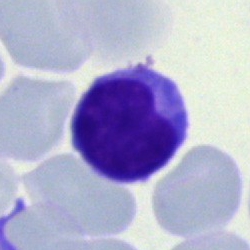Q: What is the morphological classification of this cell?
A: A lymphocyte.